May-Grünwald-Giemsa/Pappenheim stain. Bone marrow smear.
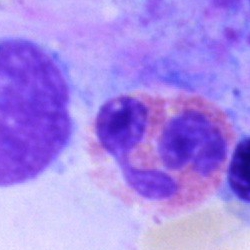

Morphological class = eosinophil.